Bone marrow smear: 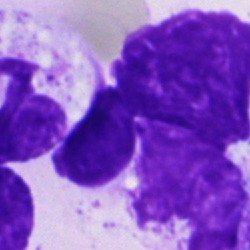 Q: What is shown here?
A: This is an artefact.